Single-cell crop. Bone marrow aspirate smear.
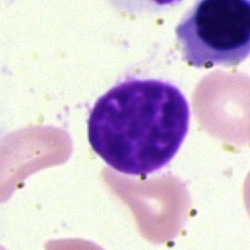 Cell at the center identified as an artefact.